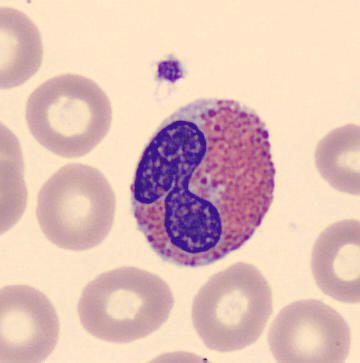
Cell — eosinophilic granulocyte.

Preparation: Peripheral blood smear.